Bone marrow aspirate smear · May-Grünwald-Giemsa stain · single-cell crop — 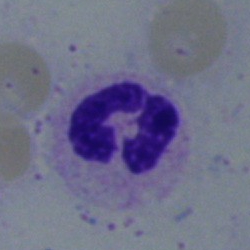The classification is segmented neutrophil.